Bone marrow aspirate smear:
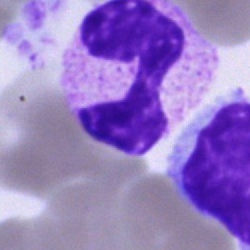
Cell — neutrophil (segmented).